Bone marrow smear; MGG-stained; brightfield, 40× oil-immersion objective: 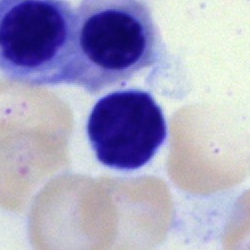

The cell shown is a lymphocyte.